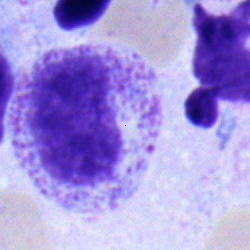 Specimen: bone marrow aspirate smear.
Cell: myelocyte.
Lineage: myeloid.